Bone marrow smear. May-Grünwald-Giemsa/Pappenheim stain:
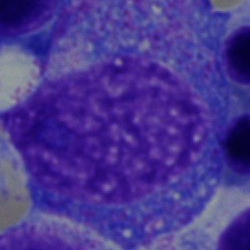Specimen: bone marrow aspirate smear.
Classification: promyelocyte.
Lineage: myeloid.